Bone marrow aspirate smear.
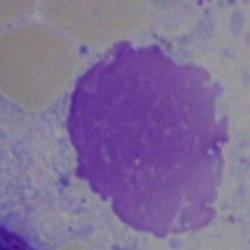 Showing an artefact.